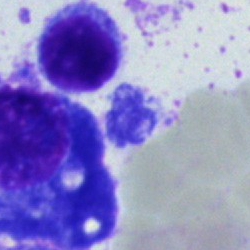 Single-cell crop from a bone marrow smear: plasma cell.